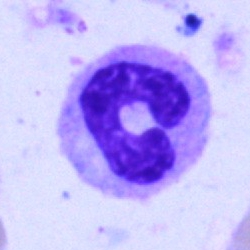Specimen: bone marrow smear.
Morphological class: band-form neutrophil.
Lineage: myeloid.